Bone marrow smear: 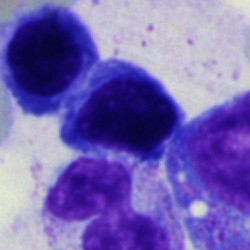 Morphology consistent with a nucleated red cell.